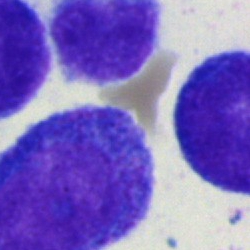 Specimen: bone marrow aspirate smear.
Classification: progranulocyte.
Lineage: myeloid.